Cell of interest centered in the field · 40× objective, oil immersion · bone marrow smear: 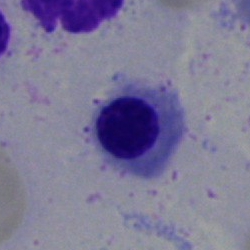Q: What is the morphological classification of this cell?
A: This is an erythroblast.